Bone marrow aspirate smear · 250 by 250 pixels.
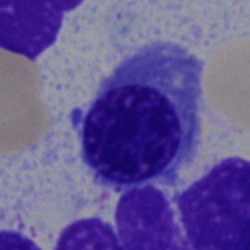Specimen: bone marrow aspirate smear.
Cell: erythroblast.